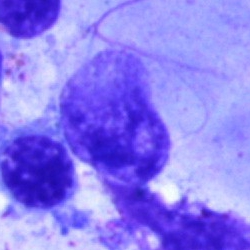 Bone marrow smear showing an artifact.